Peripheral blood film · single-cell crop: 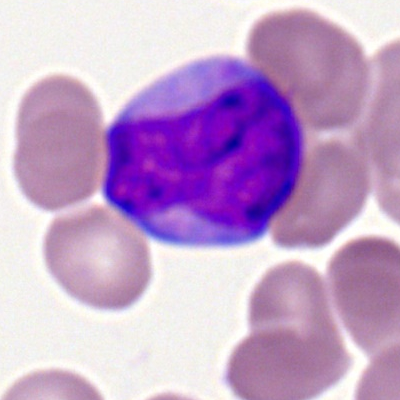 Specimen: peripheral blood smear.
Classification: myeloid blast.
Lineage: myeloid.